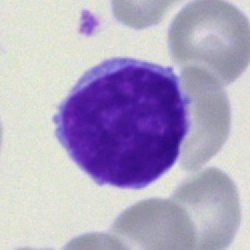

Q: Identify the cell.
A: It is a lymphocyte.